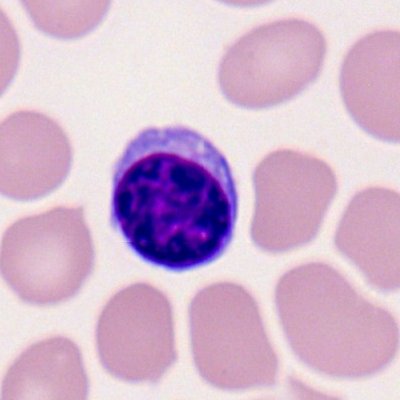

Specimen: peripheral blood film.
Classification: typical lymphocyte.
Lineage: lymphoid.